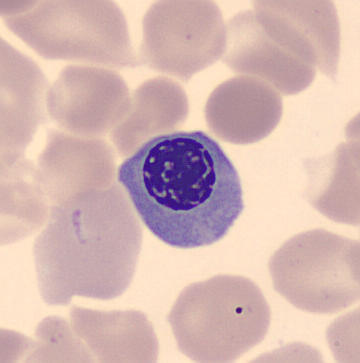Acquisition: Cell of interest centered in the field; peripheral blood film; May Grünwald-Giemsa stain. Normoblast.